Bone marrow aspirate smear:
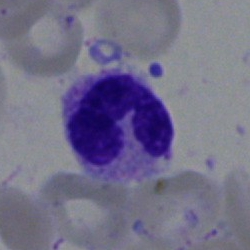Cell type — segmented neutrophil.